Bone marrow smear. Field centered on one cell. Image size 250×250.
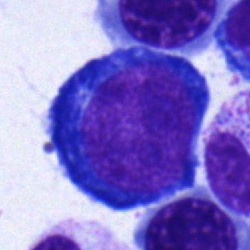 Specimen: bone marrow smear.
Morphological class: pronormoblast.